Brightfield, 40× oil-immersion objective · bone marrow aspirate smear.
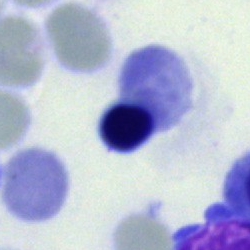 Cell at the center identified as a normoblast.